Bone marrow aspirate smear; field centered on one cell:
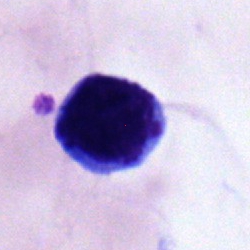
Cell type: lymphocyte.